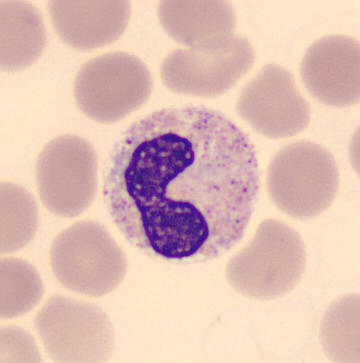Classification: band neutrophil. Image: Field centered on one cell. Peripheral blood smear.